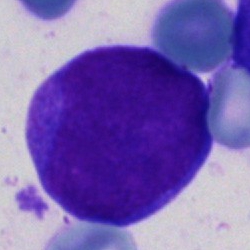

Q: What cell is this?
A: A blast.